Bone marrow aspirate smear · 250×250: 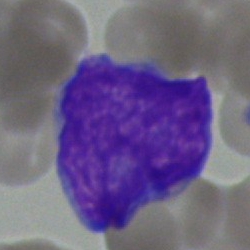

Specimen: bone marrow aspirate smear.
Cell: blast.